250×250. Bone marrow aspirate smear. Brightfield microscopy, 40× oil immersion: 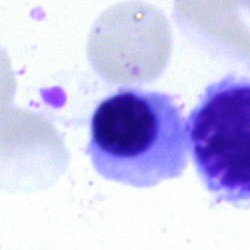 Morphology consistent with an erythroblast.